Bone marrow smear: 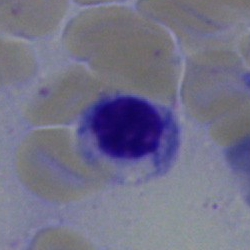
Impression → normoblast.